Bone marrow smear. MGG-stained. Cell of interest centered in the field — 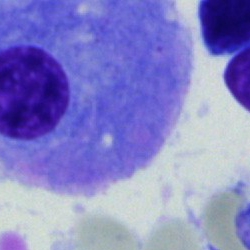

Q: What type of cell is this?
A: It is a plasmacyte.